Bone marrow smear; brightfield microscopy, 40× oil immersion
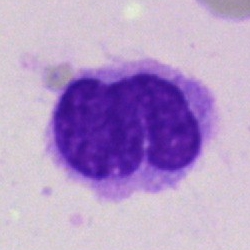
An artefact.